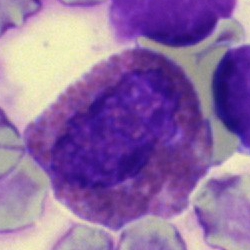
Morphology consistent with an eosinophilic granulocyte.